Bone marrow aspirate smear.
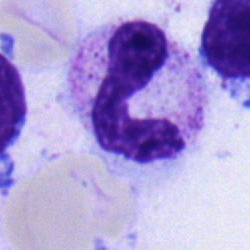 Q: What is shown here?
A: It is a stab cell.